Bone marrow aspirate smear: 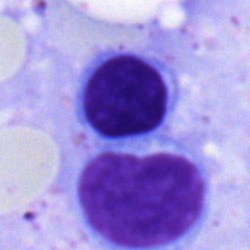This is a lymphocyte.